Peripheral blood film: 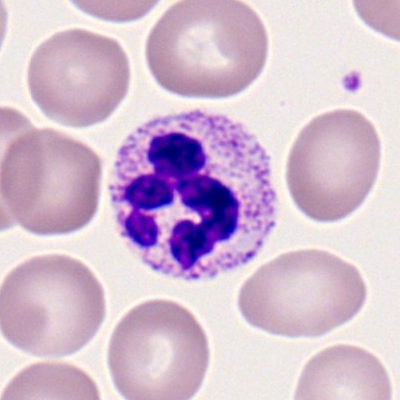

Cell type: segmented neutrophil.